Bone marrow aspirate smear: 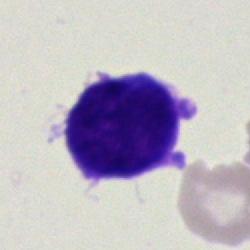
Cell at the center identified as a blast.